Bone marrow aspirate smear — 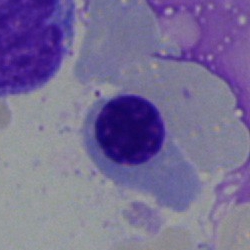
Morphology consistent with a nucleated red blood cell.